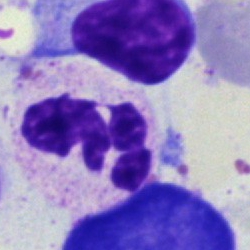
Q: Which cell type is shown here?
A: This is a polymorphonuclear neutrophil.